Bone marrow smear: 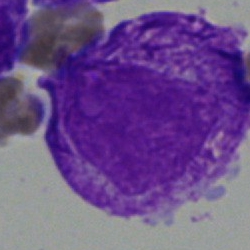 Morphology → cell with bundled Auer rods.